Bone marrow aspirate smear; image size 250×250: 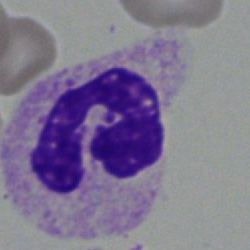

Impression → polymorphonuclear neutrophil.